Cell of interest centered in the field · bone marrow aspirate smear
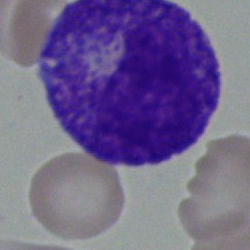Morphology consistent with a myelocyte.